Bone marrow aspirate smear · MGG-stained: 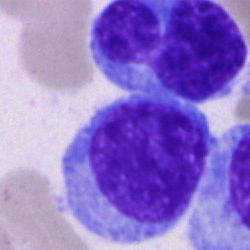
Q: What is shown here?
A: This is a plasmacyte.